Bone marrow aspirate smear
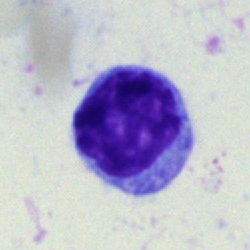
This is a lymphocyte.